Bone marrow smear:
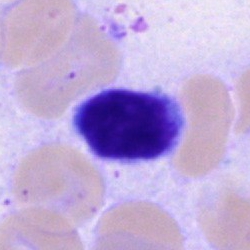The cell type is lymphocyte.